250 by 250 pixels · bone marrow smear: 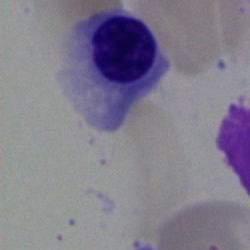

Cell type — erythroblast.